250×250. Bone marrow aspirate smear
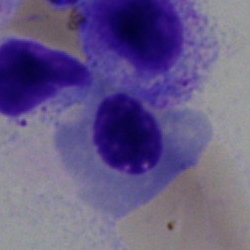 Impression — nucleated red cell.